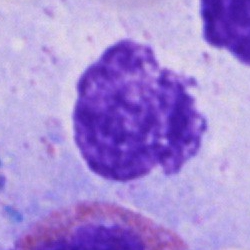
Classification = artifact.